Cell of interest centered in the field · 250×250 · bone marrow smear:
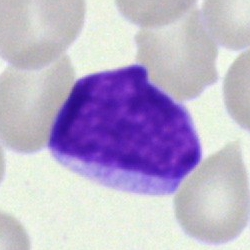

Morphological class: blast.